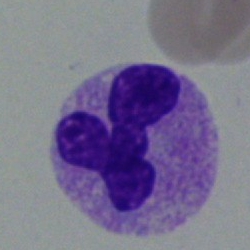 Q: Which cell type is shown here?
A: A neutrophil (segmented).